Pappenheim-stained · field centered on one cell · bone marrow smear — 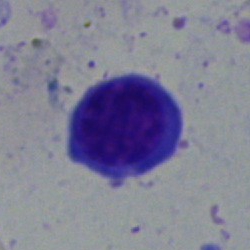 Impression → nucleated red blood cell.